250×250 · single-cell crop · bone marrow smear.
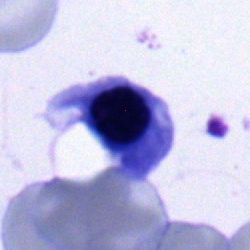Classification — nucleated red cell.